May-Grünwald-Giemsa/Pappenheim stain. Bone marrow aspirate smear
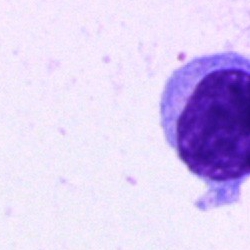Lymphocyte.